Bone marrow aspirate smear: 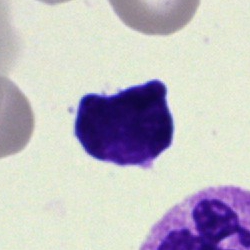 Lymphocyte.